Bone marrow aspirate smear · cell of interest centered in the field · 250×250: 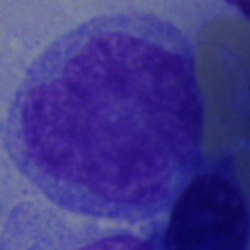

Specimen: bone marrow aspirate smear.
Classification: monocyte.